Bone marrow smear — 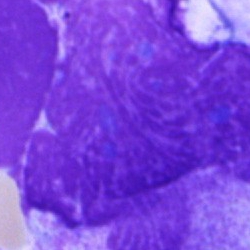
Specimen: bone marrow aspirate smear.
Morphological class: artifact.